Bone marrow aspirate smear:
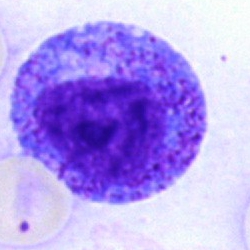The cell shown is a promyelocyte.